40× oil immersion. Bone marrow smear.
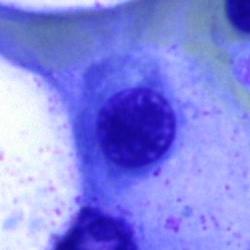Q: Identify the cell.
A: A normoblast.